Bone marrow aspirate smear:
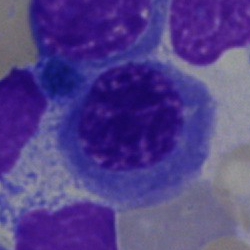{"cell_type": "nucleated red cell", "lineage": "erythroid"}